Bone marrow smear — 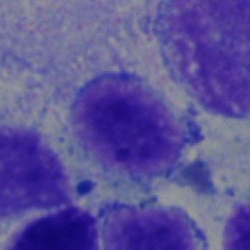

Q: What is shown here?
A: Lymphocyte.